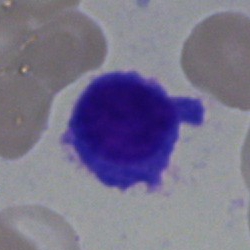 Bone marrow smear showing a plasma cell.